Bone marrow smear
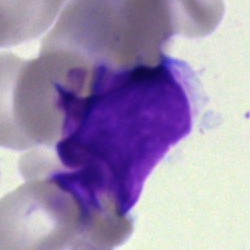
Showing an artefact.